Bone marrow aspirate smear
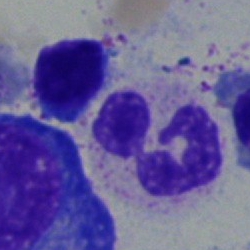
Classification — polymorphonuclear neutrophil.